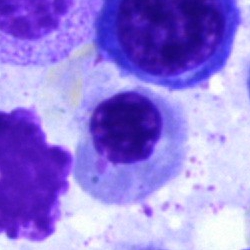Specimen: bone marrow smear.
Cell: nucleated red blood cell.